Bone marrow smear: 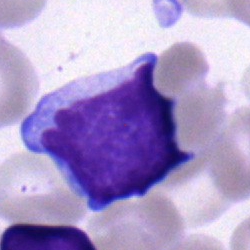Showing a lymphocyte.